Cell of interest centered in the field. Bone marrow smear. 250×250 px.
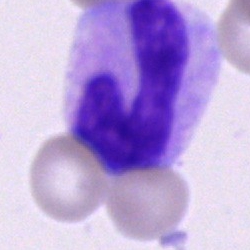
Showing a band neutrophil.